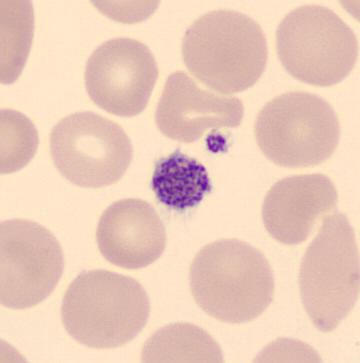

CellaVision DM96; peripheral blood smear. Cell type: thrombocyte.